Bone marrow aspirate smear — 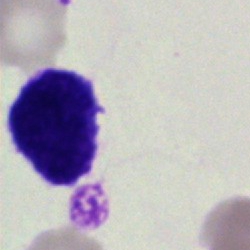
A blast cell.